Bone marrow smear.
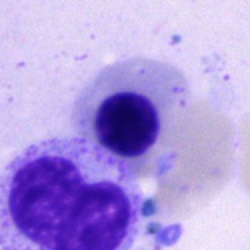Impression → nucleated red blood cell.